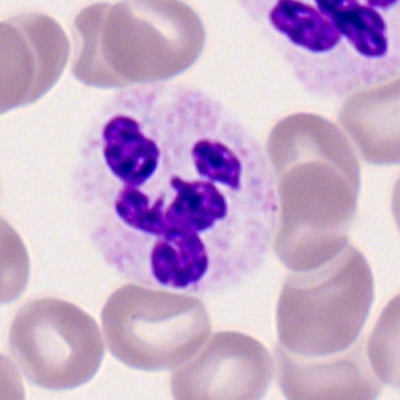
Cell type: neutrophil (segmented).